Cropped around one cell · bone marrow smear
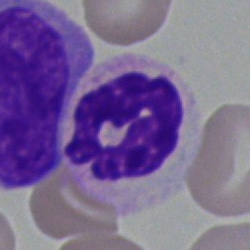Neutrophil (segmented).